Bone marrow smear
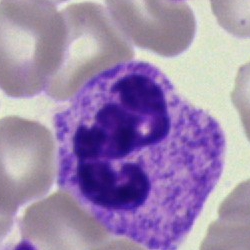
Impression → neutrophil (segmented).